May-Grünwald-Giemsa/Pappenheim stain; bone marrow aspirate smear:
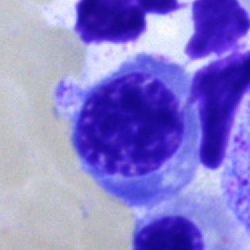This is a normoblast.